Bone marrow smear:
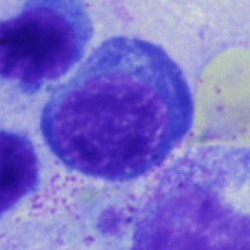

Cell: nucleated red blood cell.